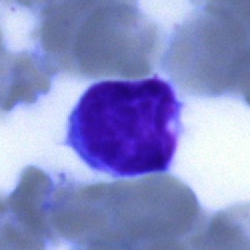
Lymphocyte.